Bone marrow aspirate smear:
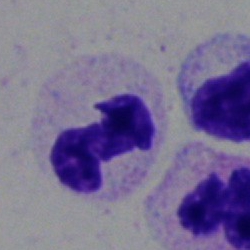 Impression — polymorphonuclear neutrophil.